Bone marrow aspirate smear: 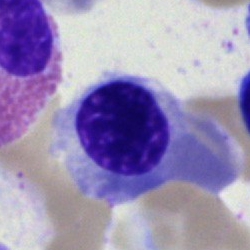

Q: What cell is this?
A: This is a nucleated red blood cell.